Bone marrow aspirate smear · cell of interest centered in the field: 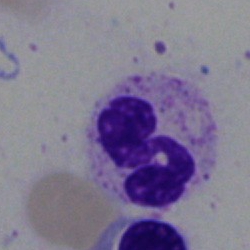Q: What type of cell is this?
A: This is a segmented neutrophil.